Bone marrow smear:
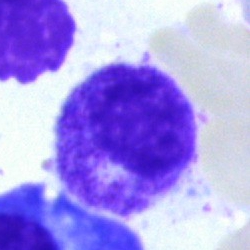 Q: What is shown here?
A: This is a myelocyte.